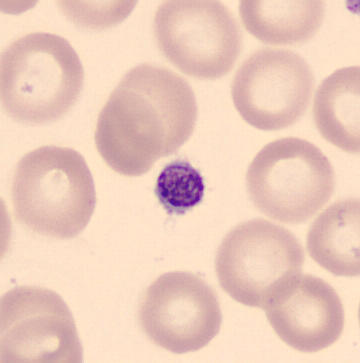
360 by 363 pixels. Peripheral blood smear.
Q: What is shown here?
A: Platelet (thrombocyte).